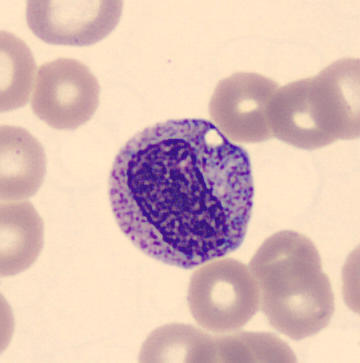Q: Which cell type is shown here?
A: A myelocyte.
Image: Peripheral blood smear.